40× objective, oil immersion. 250×250 px. Bone marrow smear: 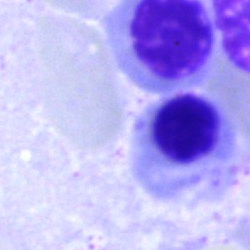
Cell: erythroblast.